May-Grünwald-Giemsa/Pappenheim stain · bone marrow smear.
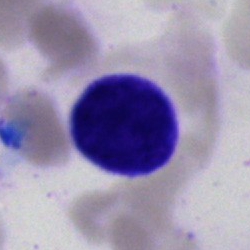This is a lymphocyte.